Bone marrow smear: 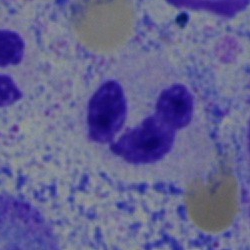
Q: What cell is this?
A: A segmented neutrophil.